Bone marrow aspirate smear. 40× oil immersion.
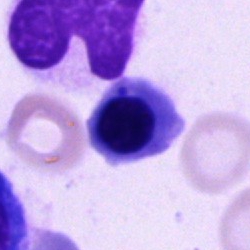This is a nucleated red blood cell.